Bone marrow smear:
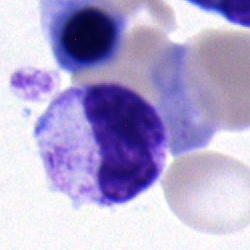Morphology consistent with a band neutrophil.